Field centered on one cell. Romanowsky stain. Peripheral blood smear
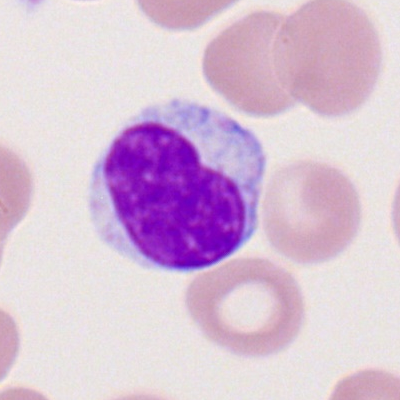

The cell shown is a typical lymphocyte.